Bone marrow smear:
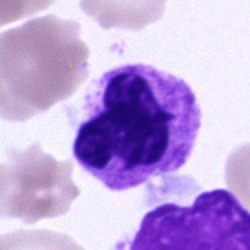 Morphology → neutrophil (segmented).